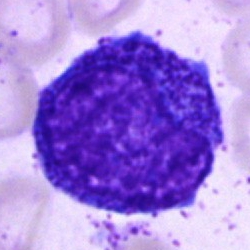 Specimen: bone marrow aspirate smear.
Morphological class: promyelocyte.